Bone marrow smear; single-cell crop: 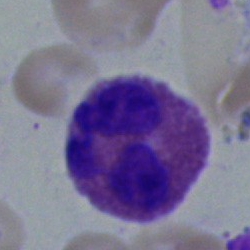An eosinophilic granulocyte.